Image size 250×250 · bone marrow smear
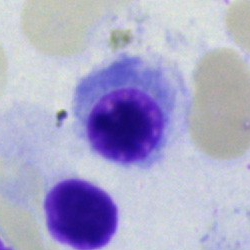
Morphology consistent with a nucleated red cell.